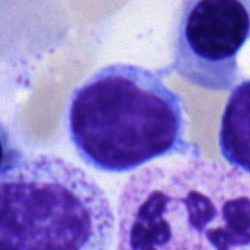 Q: Identify the cell.
A: Lymphocyte.